May-Grünwald-Giemsa stain. Bone marrow smear — 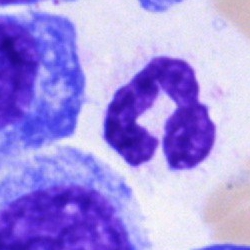

Morphology — polymorphonuclear neutrophil.